Bone marrow aspirate smear · cropped around one cell · May-Grünwald-Giemsa/Pappenheim stain — 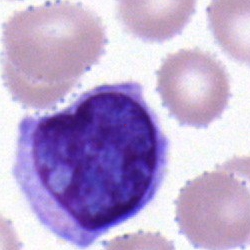 Classification = lymphocyte.